Bone marrow smear
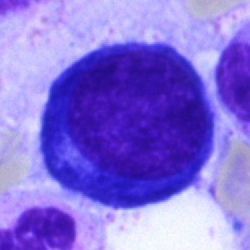 Morphology consistent with a proerythroblast.